250 by 250 pixels. Field centered on one cell. Bone marrow aspirate smear — 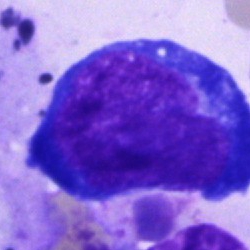

Cell type — proerythroblast.